Pappenheim-stained; bone marrow aspirate smear
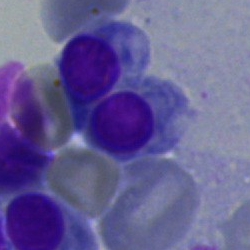This is an erythroblast.